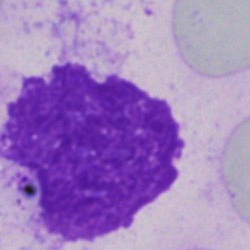
Cell type — artifact.